Bone marrow smear: 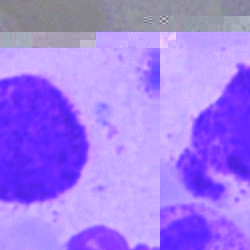
Specimen: bone marrow aspirate smear.
Morphological class: artifact.